Brightfield, 40× oil-immersion objective; bone marrow aspirate smear:
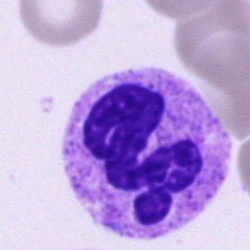 Q: Which cell type is shown here?
A: A neutrophil (segmented).